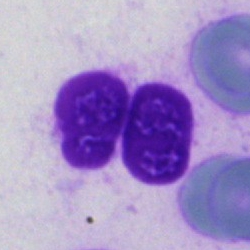 {"cell_type": "artefact"}